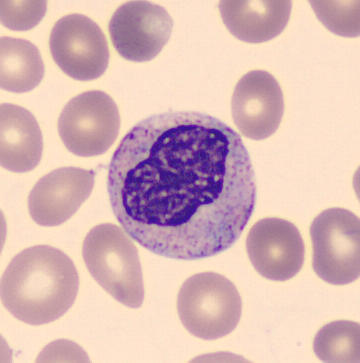
Peripheral blood film. Cell at the center identified as a metamyelocyte.